Bone marrow smear:
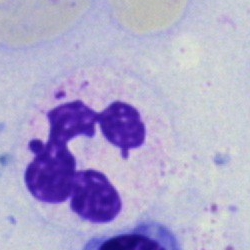 Q: Which cell type is shown here?
A: Segmented neutrophil.